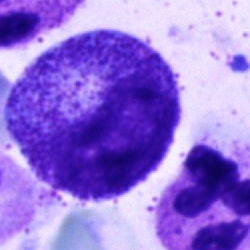 Q: Which cell type is shown here?
A: This is a myelocyte.